Bone marrow smear · brightfield, 40× oil-immersion objective — 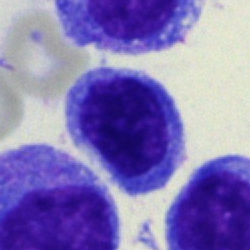 Specimen: bone marrow smear.
Cell: lymphocyte.
Lineage: lymphoid.